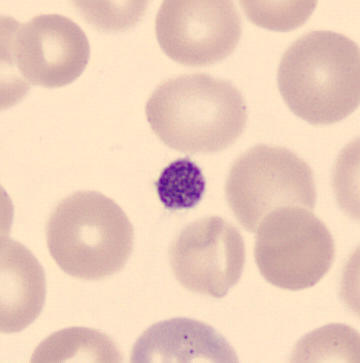The classification is platelet (thrombocyte).

Acquisition: Peripheral blood film.